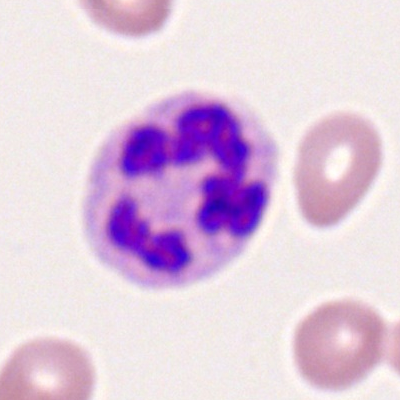 Morphology consistent with a polymorphonuclear neutrophil.